Bone marrow aspirate smear.
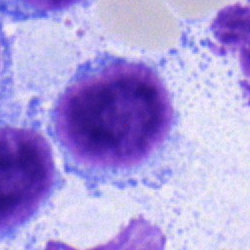Cell = lymphocyte.